Bone marrow aspirate smear:
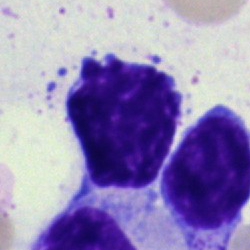Q: What is shown here?
A: It is an artefact.